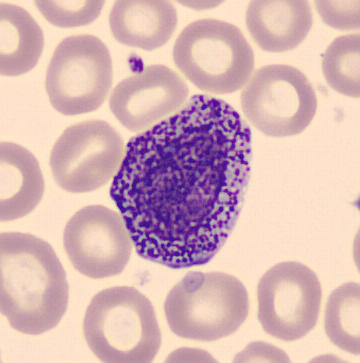
Q: What type of cell is this?
A: A promyelocyte.